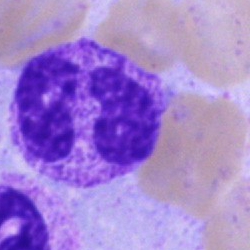Cell — neutrophil (segmented).